MGG-stained. 40× objective, oil immersion. Bone marrow smear: 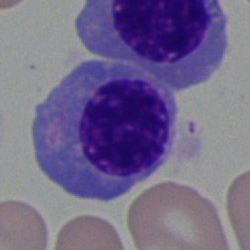
Classification = nucleated red cell.